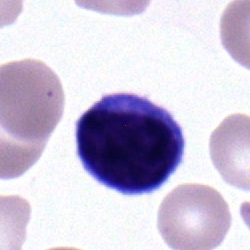 Specimen: bone marrow smear.
Classification: lymphocyte.
Lineage: lymphoid.